Bone marrow aspirate smear.
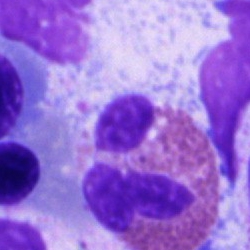
The cell shown is an eosinophilic granulocyte.